May-Grünwald-Giemsa/Pappenheim stain. Bone marrow smear.
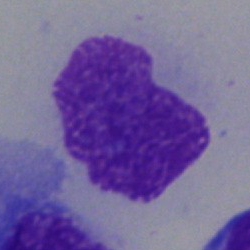 Specimen: bone marrow smear.
Morphological class: artefact.